Bone marrow aspirate smear · cropped around one cell
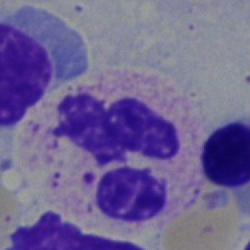 Cell type: polymorphonuclear neutrophil.